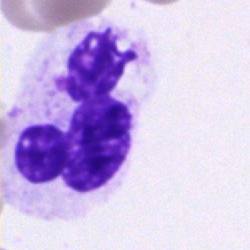

Polymorphonuclear neutrophil.